Bone marrow aspirate smear; May-Grünwald-Giemsa stain — 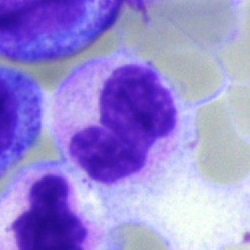 Morphology → stab cell.